250 by 250 pixels; single-cell crop; bone marrow smear — 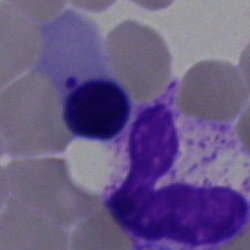

Morphological class — nucleated red cell.